250×250 · bone marrow aspirate smear
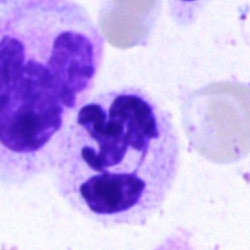Morphology consistent with a segmented neutrophil.